Peripheral blood smear; field centered on one cell: 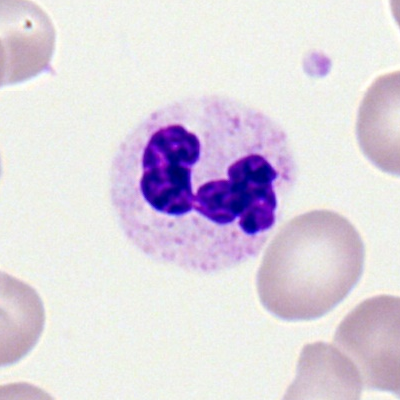 The cell shown is a polymorphonuclear neutrophil.